Bone marrow smear.
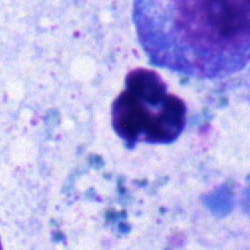

Neutrophil (segmented).